Bone marrow smear:
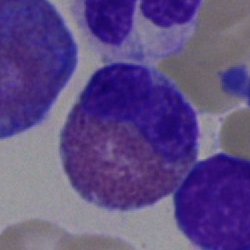 Eosinophil.